Bone marrow aspirate smear
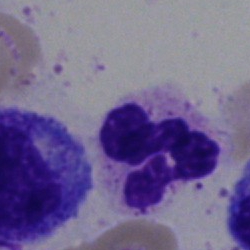
Classification: segmented neutrophil.